Bone marrow smear:
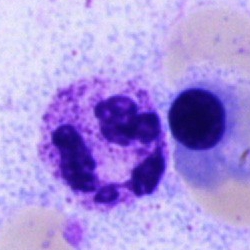This is a polymorphonuclear neutrophil.